Bone marrow aspirate smear — 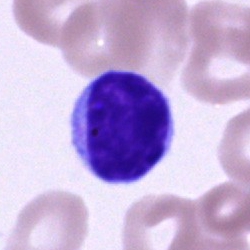Morphological class: lymphocyte.